Peripheral blood smear.
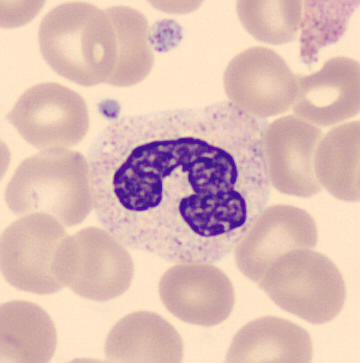
Specimen: peripheral blood smear.
Cell: neutrophil (band).
Lineage: myeloid.